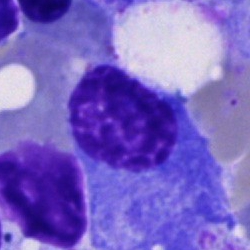Cell = plasma cell.